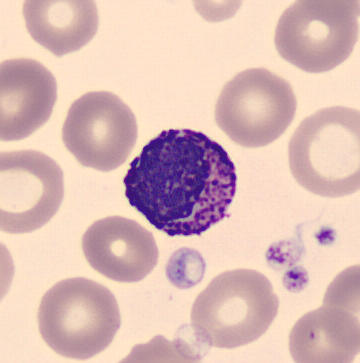 Morphological class = basophil.
360 by 363 pixels. Peripheral blood film.